Image size 250×250. Bone marrow smear.
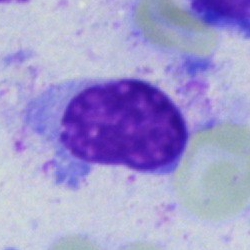

Morphology consistent with a lymphocyte.